Bone marrow smear; 250×250 px.
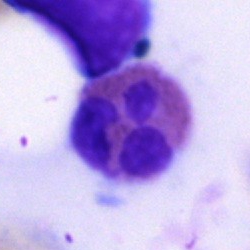The classification is eosinophil.